Bone marrow smear. Cell of interest centered in the field:
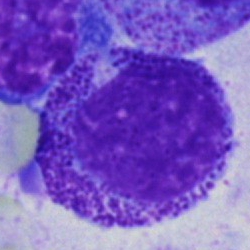Showing a progranulocyte.